Bone marrow smear
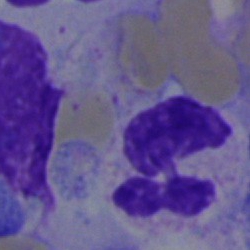 Cell at the center identified as a segmented neutrophil.